400×400; peripheral blood film; Romanowsky stain: 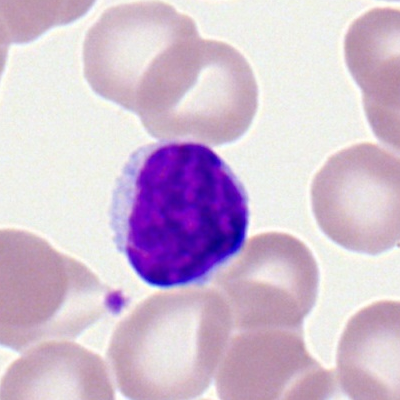 {"cell_type": "typical lymphocyte", "lineage": "lymphoid"}